250×250 px · bone marrow smear.
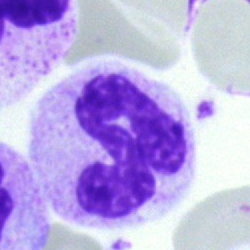 Polymorphonuclear neutrophil.